MGG-stained · 40× objective, oil immersion · bone marrow aspirate smear — 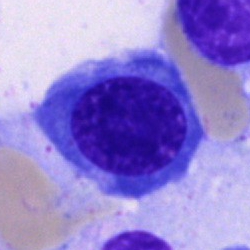 A nucleated red cell.